MGG-stained. Bone marrow aspirate smear — 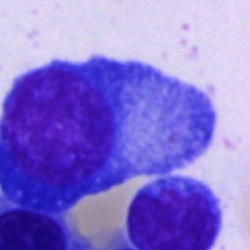
A plasmacyte.